Brightfield microscopy, 40× oil immersion. Bone marrow smear:
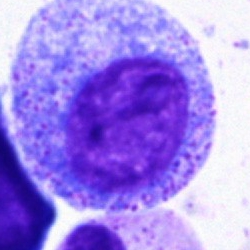

Classification — progranulocyte.